Bone marrow aspirate smear: 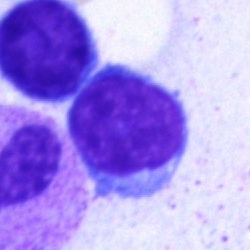
Specimen: bone marrow aspirate smear.
Cell type: lymphocyte.